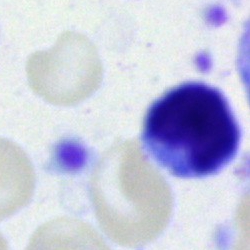Bone marrow aspirate smear, cell at the center — lymphocyte.